Bone marrow smear · field centered on one cell — 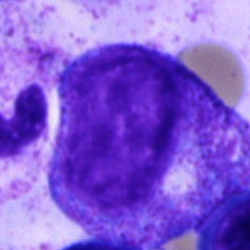
Q: What is shown here?
A: A promyelocyte.